Cell of interest centered in the field; bone marrow aspirate smear.
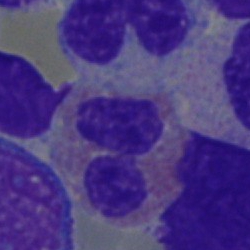 Classification: eosinophilic granulocyte.